Bone marrow smear.
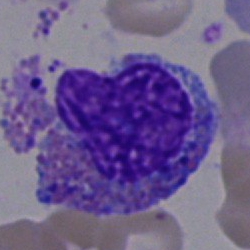
Morphology → eosinophilic granulocyte.